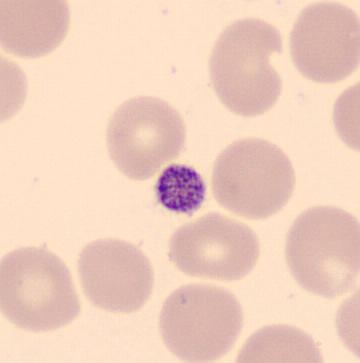A platelet (thrombocyte) on a peripheral blood smear.